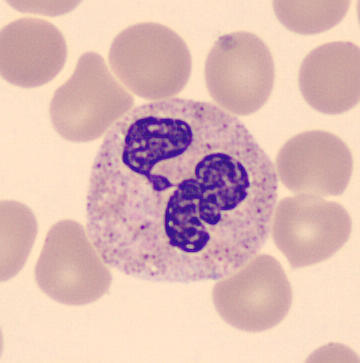
Cell type — neutrophil (segmented).